May-Grünwald-Giemsa/Pappenheim stain; bone marrow aspirate smear.
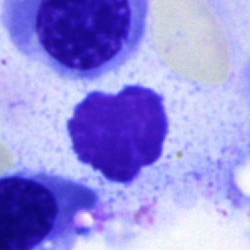Morphology — artefact.